Bone marrow aspirate smear. 250×250 px. Brightfield microscopy, 40× oil immersion — 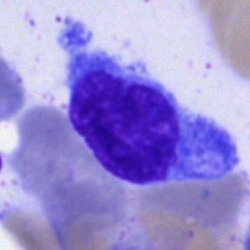 Impression — lymphocyte.